Bone marrow smear: 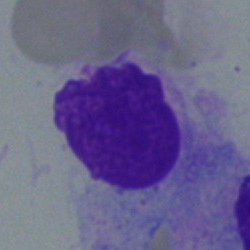
The cell is plasma cell.